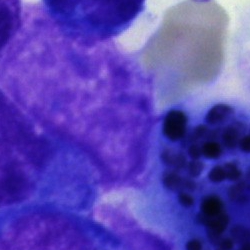
Single-cell crop from a bone marrow smear: artefact.